Brightfield microscopy, 40× oil immersion; bone marrow smear.
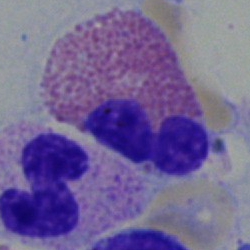

The cell type is eosinophil.